Bone marrow aspirate smear.
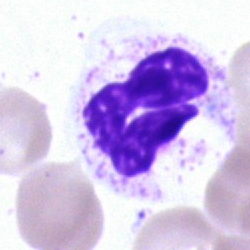Classification = polymorphonuclear neutrophil.